Bone marrow smear
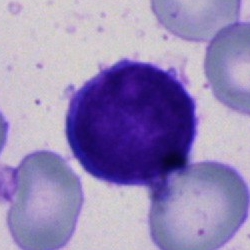
Morphological class — lymphocyte.